May-Grünwald-Giemsa stain. Bone marrow smear
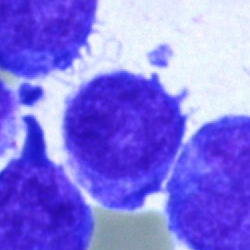 Cell — blast cell.